Peripheral blood film. 400×400
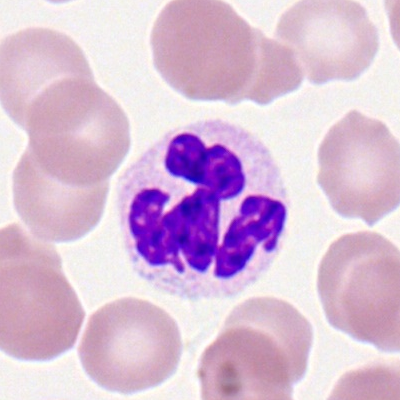Q: Identify the cell.
A: Polymorphonuclear neutrophil.